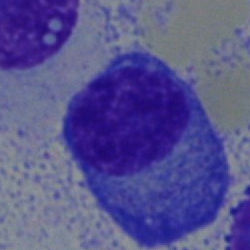 Specimen: bone marrow aspirate smear.
Morphological class: plasma cell.